Bone marrow smear.
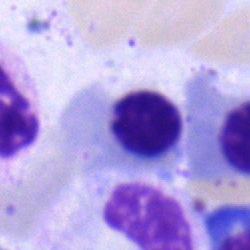
This is a nucleated red cell.